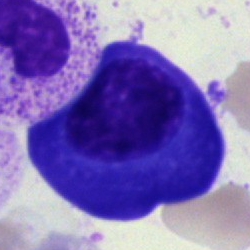
This is a plasma cell.